Peripheral blood film. 400×400 px: 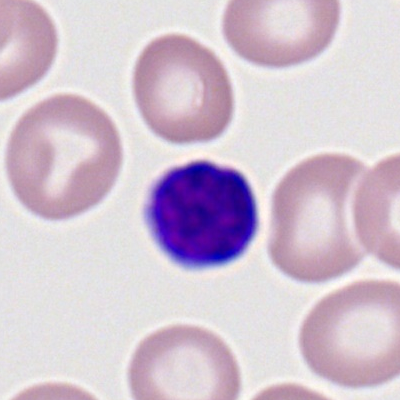 Classification — lymphocyte.